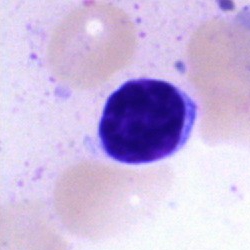
The cell shown is a lymphocyte.